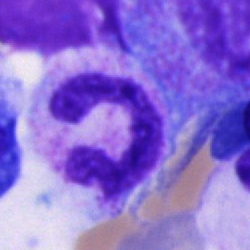
Morphological class — polymorphonuclear neutrophil.